Cell of interest centered in the field; peripheral blood film.
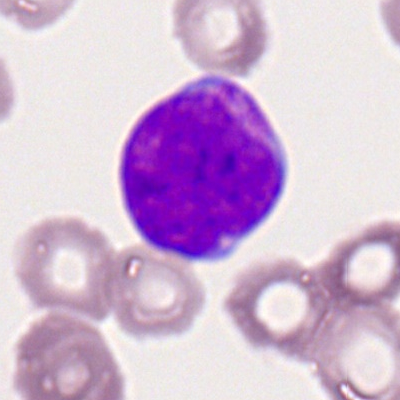The cell shown is a myeloblast.